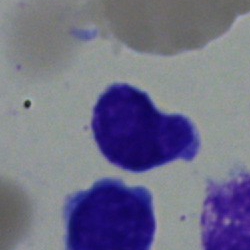 The morphological class is lymphocyte.